250 by 250 pixels; bone marrow aspirate smear: 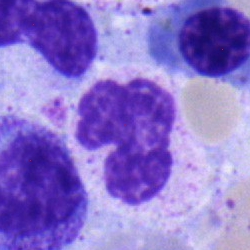
Q: Which cell type is shown here?
A: Polymorphonuclear neutrophil.